Brightfield microscopy, 40× oil immersion · cell of interest centered in the field · bone marrow aspirate smear: 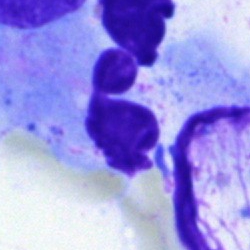
Morphology consistent with an artefact.